Bone marrow smear.
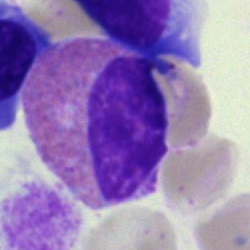 Classification = eosinophil.